Bone marrow aspirate smear. Image size 250×250: 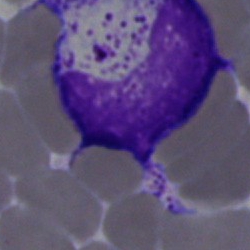 Specimen: bone marrow aspirate smear.
Classification: band-form neutrophil.